Bone marrow smear.
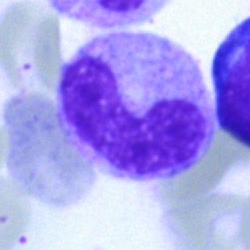
Q: Identify the cell.
A: Stab cell.